Bone marrow smear — 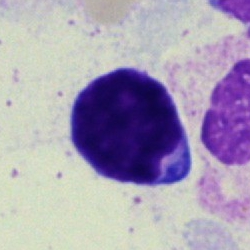
Specimen: bone marrow aspirate smear.
Cell: lymphocyte.
Lineage: lymphoid.